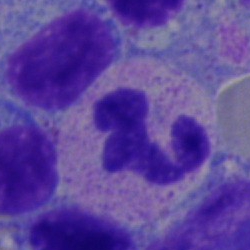 Single-cell crop from a bone marrow smear: neutrophil (segmented).